Cropped around one cell; bone marrow aspirate smear; 250 by 250 pixels
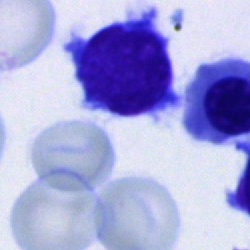

This is a lymphocyte.